Image size 250×250 · bone marrow aspirate smear: 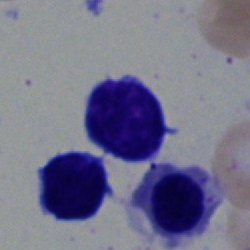 Impression → lymphocyte.